Bone marrow smear; field centered on one cell; May-Grünwald-Giemsa/Pappenheim stain — 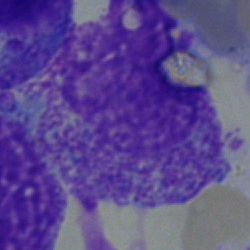 Morphology — artifact.